Pappenheim-stained; bone marrow smear: 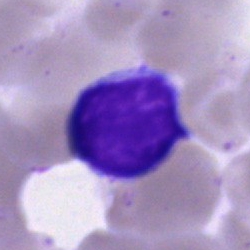

Showing a lymphocyte.